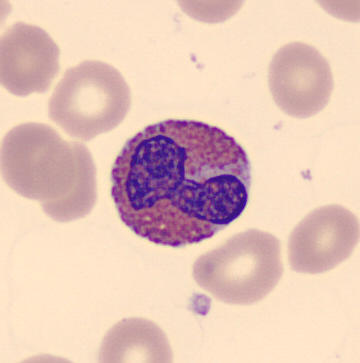Preparation: Peripheral blood film. Imaged on a CellaVision DM96 analyser. Image size 360×363. Cell at the center identified as an eosinophilic granulocyte.